Single-cell crop; bone marrow aspirate smear.
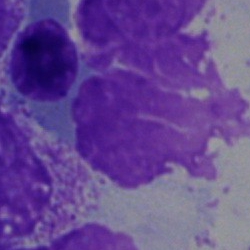
Cell type: artifact.